Bone marrow aspirate smear; Pappenheim-stained — 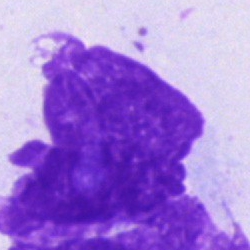

Q: What is shown here?
A: It is an artifact.